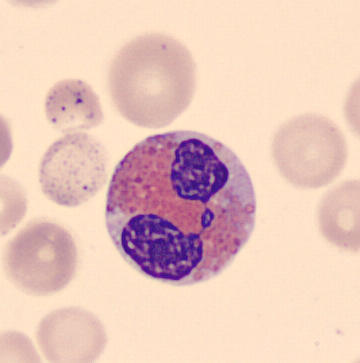Automated cell imaging (CellaVision DM96) · peripheral blood film.
Impression — eosinophil.